Bone marrow smear; 40× oil immersion; May-Grünwald-Giemsa stain: 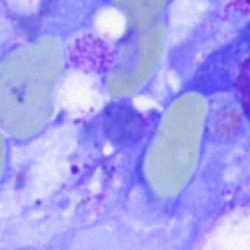

Classification: artefact.